Brightfield, 40× oil-immersion objective; bone marrow smear:
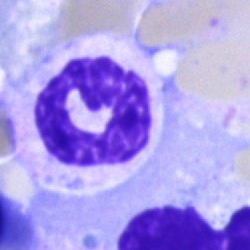 Impression → polymorphonuclear neutrophil.